Cell of interest centered in the field · bone marrow smear · Pappenheim-stained: 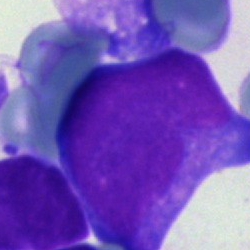Morphological class: blast.